40× objective, oil immersion · bone marrow smear.
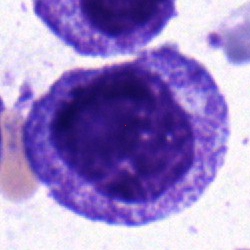 Morphology → progranulocyte.